250 by 250 pixels · bone marrow smear — 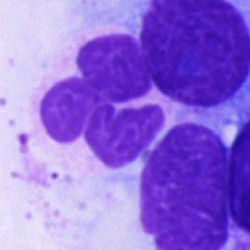

Morphological class: artifact.